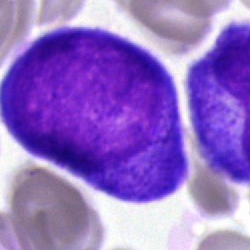 Single-cell crop from a bone marrow smear: blast.